Bone marrow aspirate smear:
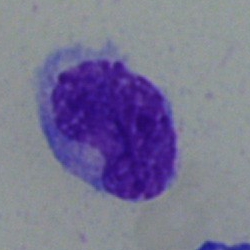A monocyte.